Brightfield, 40× oil-immersion objective; May-Grünwald-Giemsa/Pappenheim stain; bone marrow aspirate smear: 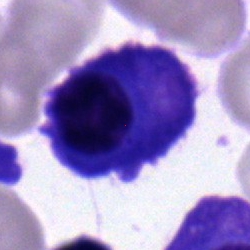Morphology — plasmacyte.